Bone marrow aspirate smear.
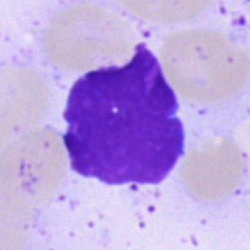

Morphology → artifact.